May-Grünwald-Giemsa stain; bone marrow smear; 250 by 250 pixels — 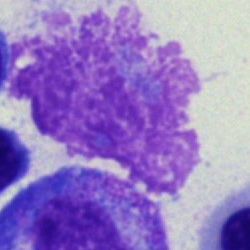Q: What is shown here?
A: It is an artefact.